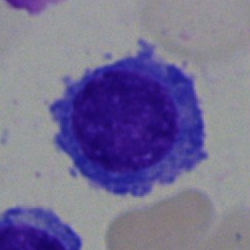

Q: What is the morphological classification of this cell?
A: This is a plasma cell.